Bone marrow aspirate smear
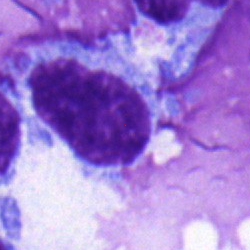

Cell at the center identified as a lymphocyte.